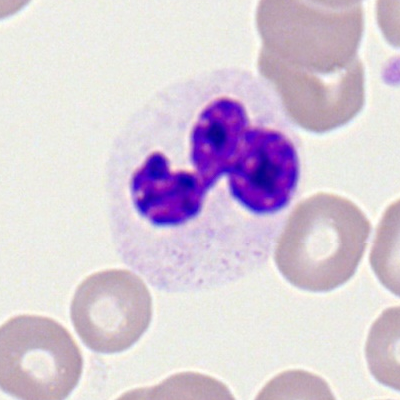

Peripheral blood smear showing a polymorphonuclear neutrophil.